Bone marrow smear · image size 250×250 · field centered on one cell.
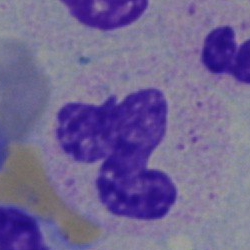Q: What cell is this?
A: A stab cell.